Bone marrow aspirate smear · cropped around one cell:
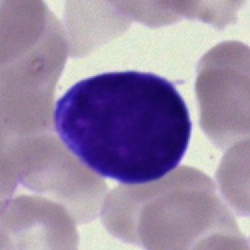

A lymphocyte.